Cropped around one cell · bone marrow smear: 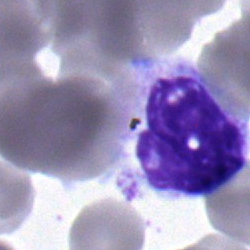 {"cell_type": "monocyte"}